Bone marrow smear.
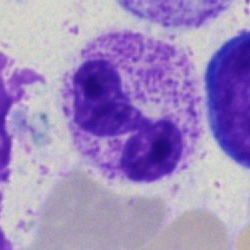

{"cell_type": "polymorphonuclear neutrophil", "lineage": "myeloid"}